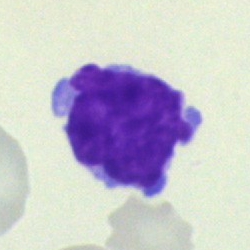 Cell type = lymphocyte.